Peripheral blood film:
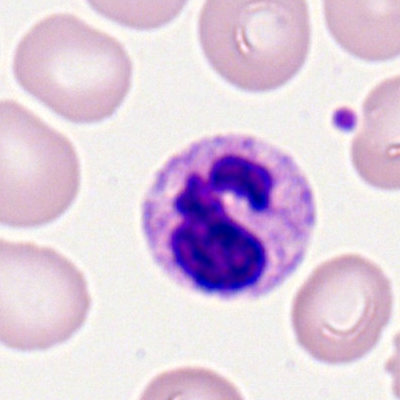

Cell: polymorphonuclear neutrophil.